Bone marrow smear · May-Grünwald-Giemsa stain · image size 250×250 — 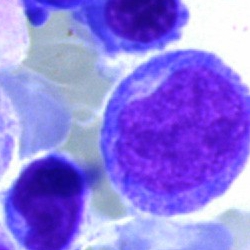Cell at the center identified as a promyelocyte.